Bone marrow aspirate smear: 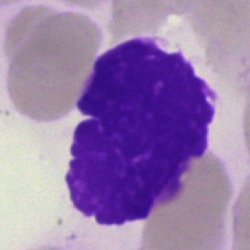
{"cell_type": "artifact"}